Single-cell crop · bone marrow smear
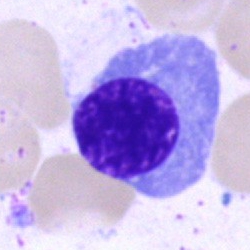 A nucleated red blood cell.